Bone marrow aspirate smear · cropped around one cell · image size 250×250.
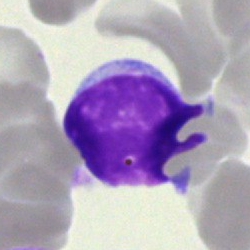 Lymphocyte.